Bone marrow smear; single-cell crop.
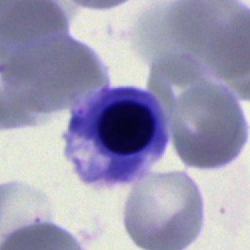
The classification is normoblast.